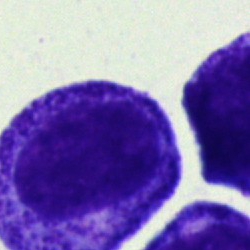Q: Which cell type is shown here?
A: This is a promyelocyte.